Bone marrow aspirate smear
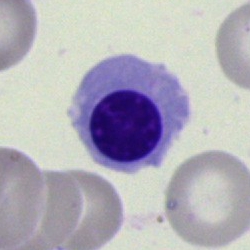Morphological class = nucleated red blood cell.